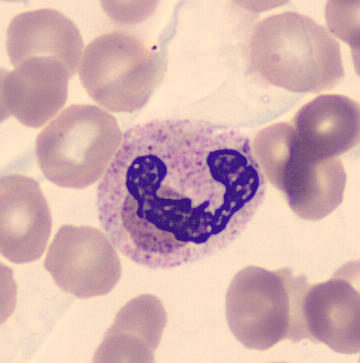
Image: Peripheral blood film. This is a polymorphonuclear neutrophil.